Brightfield microscopy, 40× oil immersion; bone marrow aspirate smear — 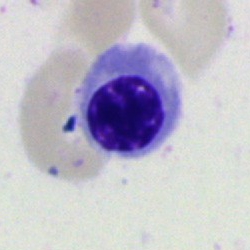 This is a normoblast.